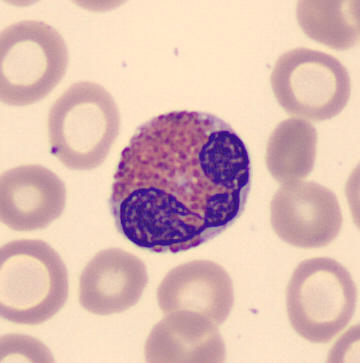 Acquisition: Peripheral blood smear. Single-cell crop.
Classification — eosinophilic granulocyte.